Bone marrow aspirate smear.
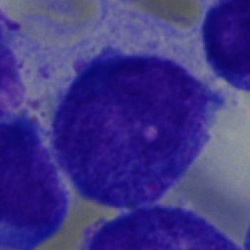

Classification = blast.